Single-cell crop; Romanowsky stain; peripheral blood film:
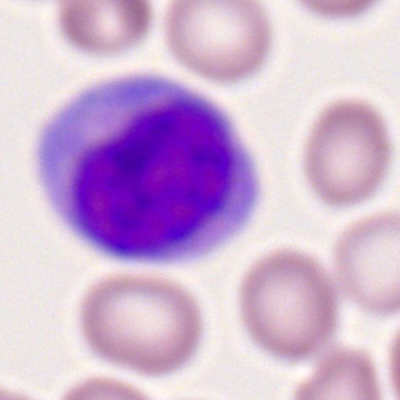
A monocyte.